Bone marrow smear · cropped around one cell:
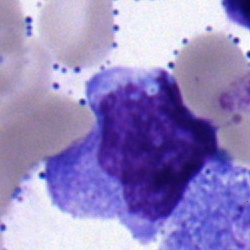 Q: What is the morphological classification of this cell?
A: This is a lymphocyte.